Bone marrow smear: 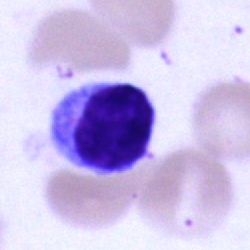

Morphology → plasma cell.